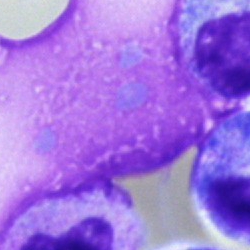Specimen: bone marrow smear.
Morphological class: artifact.